Bone marrow aspirate smear — 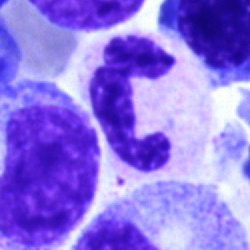
A neutrophil (segmented).